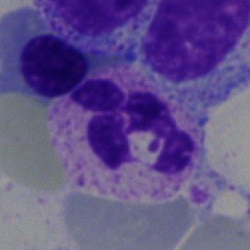
Morphology → neutrophil (segmented).